Bone marrow aspirate smear; single-cell crop — 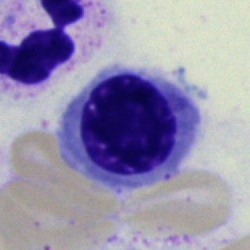
Q: What cell is this?
A: A normoblast.